40× objective, oil immersion · bone marrow smear
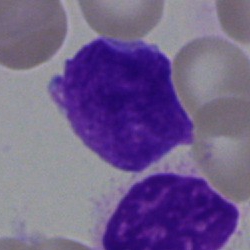 Blast cell.